Peripheral blood film; 400×400 px — 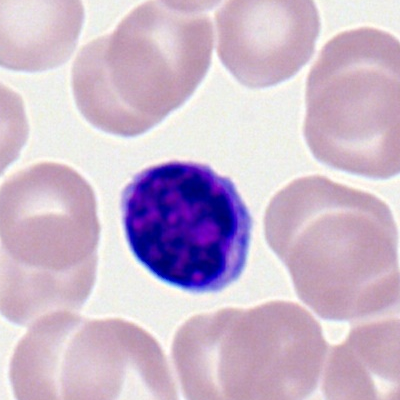
A lymphocyte.